250 by 250 pixels · bone marrow aspirate smear:
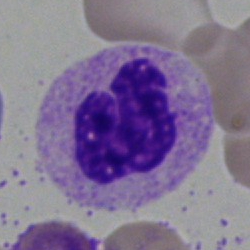
Cell type: polymorphonuclear neutrophil.